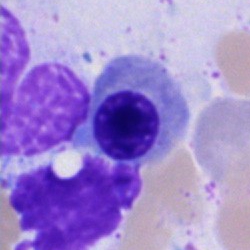

Specimen: bone marrow smear.
Classification: erythroblast.
Lineage: erythroid.